Cropped around one cell. Bone marrow aspirate smear: 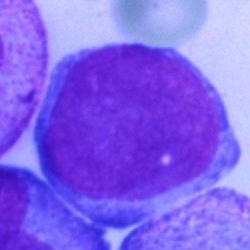 A blast cell.